Bone marrow smear
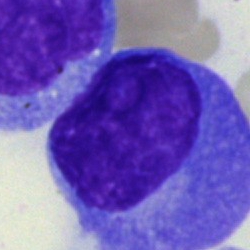Morphology consistent with a plasma cell.